Pappenheim-stained · bone marrow aspirate smear.
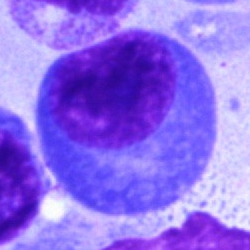 The cell type is plasmacyte.